Bone marrow aspirate smear.
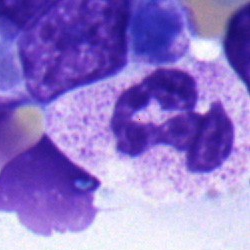 Cell = segmented neutrophil.